May-Grünwald-Giemsa/Pappenheim stain · bone marrow smear
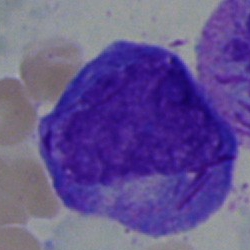Promyelocyte.